Pappenheim-stained; bone marrow aspirate smear:
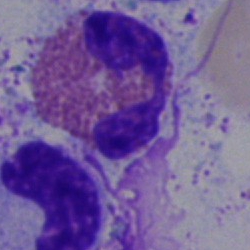

This is an eosinophil.